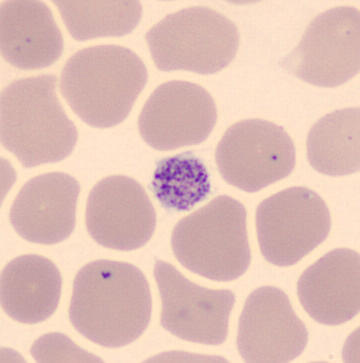
Image: MGG-stained · automated cell imaging (CellaVision DM96) · peripheral blood smear.
Impression — platelet.